Bone marrow aspirate smear
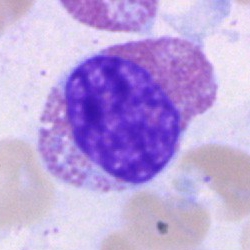
Specimen: bone marrow aspirate smear.
Cell type: eosinophilic granulocyte.